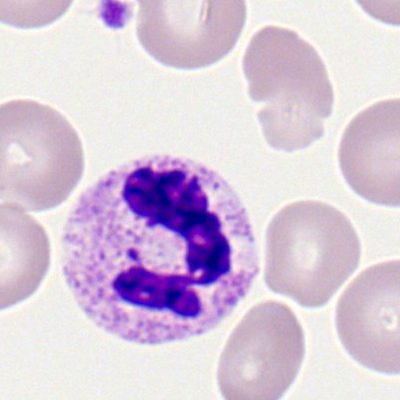
Classification = polymorphonuclear neutrophil.